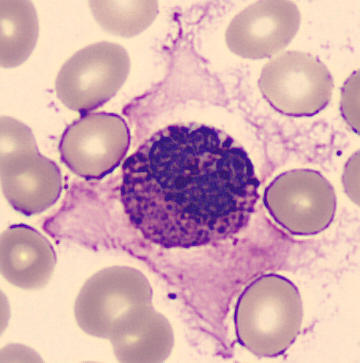The morphological class is basophilic granulocyte.